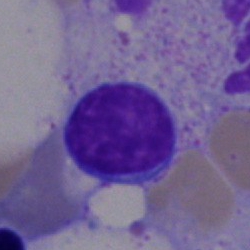

Bone marrow aspirate smear, cell at the center — lymphocyte.